Bone marrow smear. May-Grünwald-Giemsa stain. Cell of interest centered in the field: 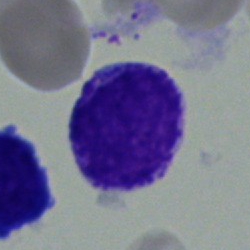Showing a myelocyte.